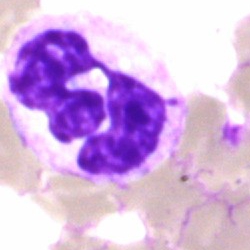A neutrophil (segmented) on a bone marrow smear.